Bone marrow smear — 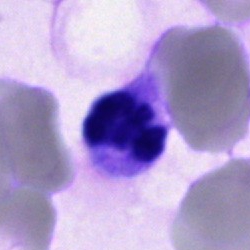Q: Which cell type is shown here?
A: A polymorphonuclear neutrophil.